Bone marrow smear — 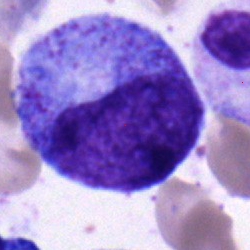Q: What is shown here?
A: A promyelocyte.